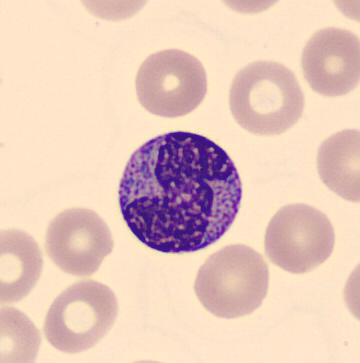
Classification: metamyelocyte.